Bone marrow smear: 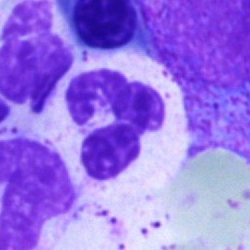

Showing a neutrophil (segmented).